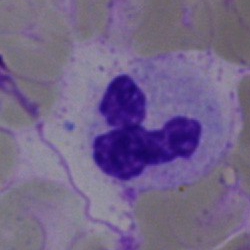 This is a neutrophil (segmented).